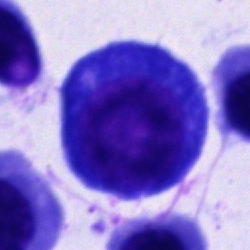Q: What cell is this?
A: This is a plasma cell.